Bone marrow smear; 40× objective, oil immersion — 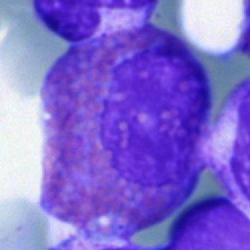
Eosinophilic granulocyte.